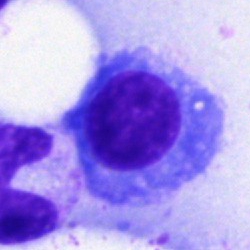
A plasmacyte on a bone marrow smear.